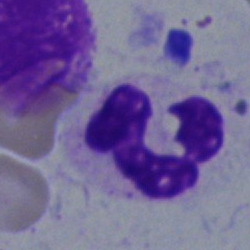
Specimen: bone marrow aspirate smear.
Morphological class: polymorphonuclear neutrophil.
Lineage: myeloid.